Bone marrow smear:
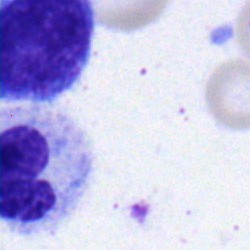

The cell shown is a neutrophil (band).